Bone marrow aspirate smear:
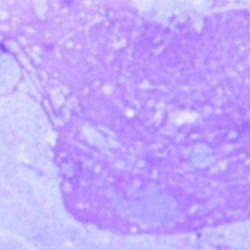

Specimen: bone marrow smear.
Morphological class: artefact.